Bone marrow aspirate smear: 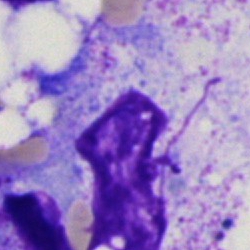 Cell type: artifact.